Bone marrow smear. Brightfield microscopy, 40× oil immersion: 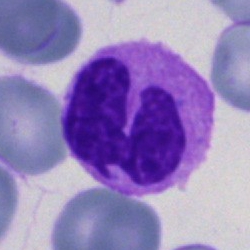

This is a neutrophil (segmented).